Bone marrow smear:
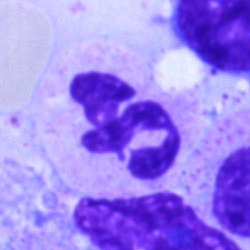

The cell type is segmented neutrophil.